Bone marrow aspirate smear: 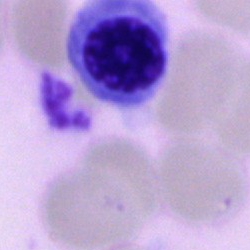 The cell type is nucleated red cell.